May-Grünwald-Giemsa stain. Bone marrow aspirate smear. 250×250.
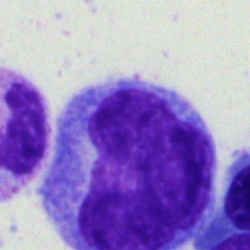Cell — monocyte.